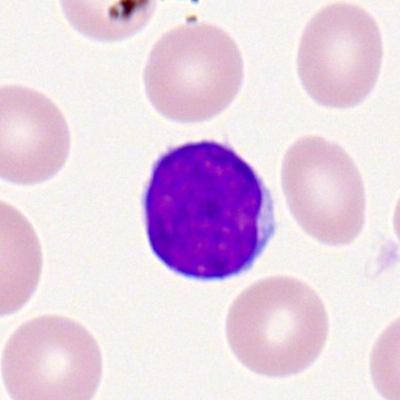
Impression — typical lymphocyte.